Bone marrow smear.
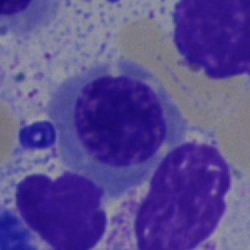Q: Which cell type is shown here?
A: Nucleated red blood cell.